Bone marrow aspirate smear.
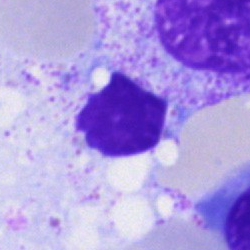 Morphology consistent with a neutrophil (segmented).